Bone marrow aspirate smear. Brightfield, 40× oil-immersion objective: 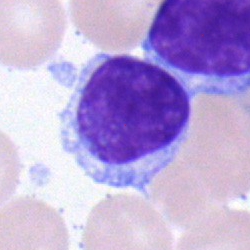
The cell shown is a lymphocyte.